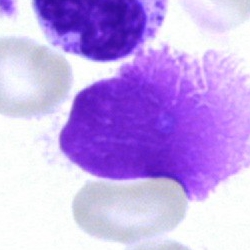
Morphological class: artifact.